40× oil immersion. Bone marrow smear. Field centered on one cell: 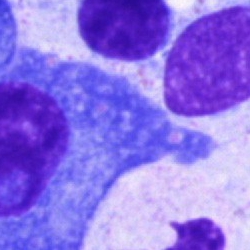Classification — plasmacyte.